Bone marrow smear.
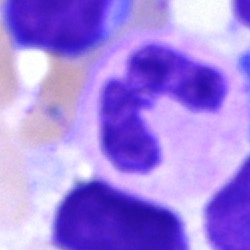
This is a neutrophil (segmented).